Bone marrow smear. Brightfield microscopy, 40× oil immersion — 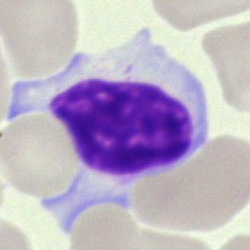
Lymphocyte.